Bone marrow smear; brightfield microscopy, 40× oil immersion.
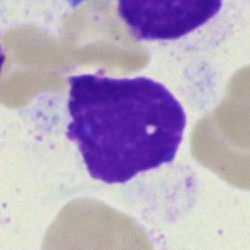
Q: What is shown here?
A: This is an artifact.